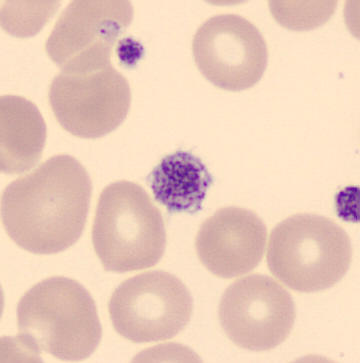 Image: 360×363 px · imaged on a CellaVision DM96 analyser.

Specimen: peripheral blood smear.
Classification: platelet (thrombocyte).